Field centered on one cell; bone marrow smear — 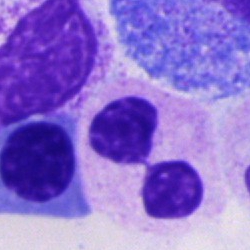

The cell type is segmented neutrophil.